Bone marrow smear; 250×250 px; cell of interest centered in the field.
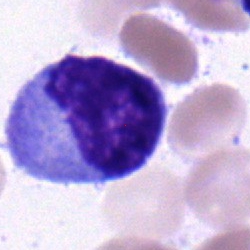Q: What type of cell is this?
A: A monocyte.